Peripheral blood film. Image size 400×400.
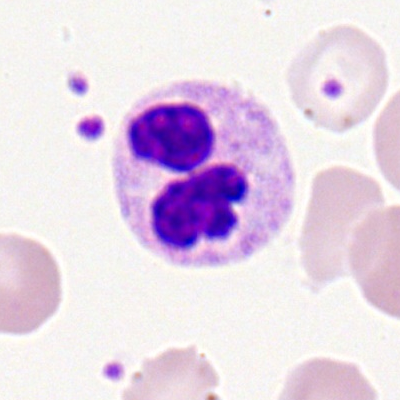

Showing a neutrophil (segmented).